Bone marrow aspirate smear · image size 250×250.
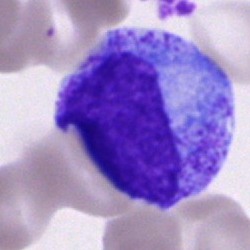 {"cell_type": "promyelocyte"}